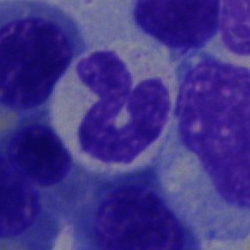Bone marrow aspirate smear, cell at the center — stab cell.